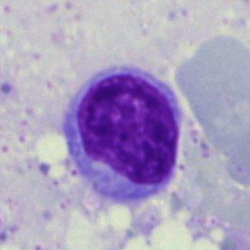 Impression → lymphocyte.